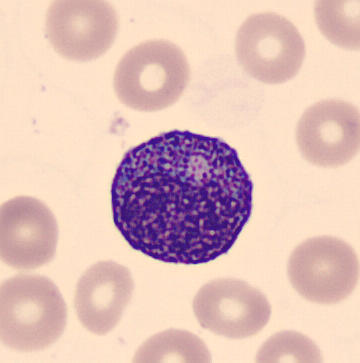 Impression → promyelocyte.